250×250 px · 40× objective, oil immersion · bone marrow aspirate smear.
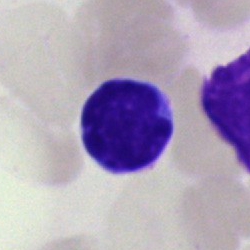
Morphology → lymphocyte.